Brightfield, 100× oil-immersion objective. Romanowsky-type stain. Peripheral blood film:
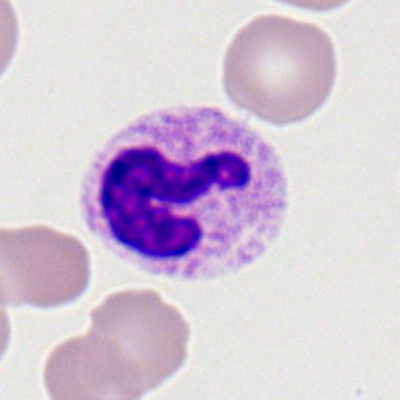
Showing a segmented neutrophil.